Bone marrow aspirate smear. 250×250 px: 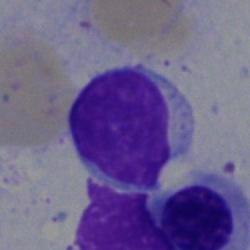 Morphological class = lymphocyte.